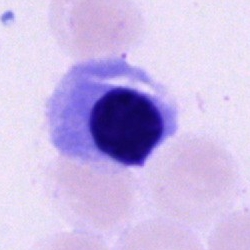Q: What type of cell is this?
A: This is a nucleated red cell.